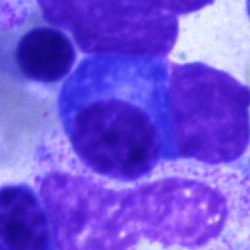Showing a plasma cell.